Bone marrow aspirate smear · Pappenheim-stained · 40× oil immersion — 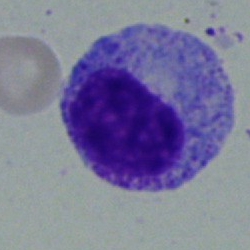Specimen: bone marrow aspirate smear.
Morphological class: myelocyte.